Cropped around one cell · bone marrow aspirate smear:
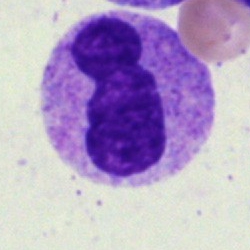

Cell at the center identified as a band neutrophil.